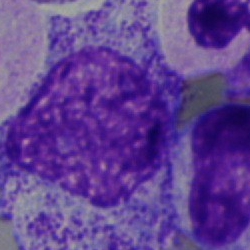

Myelocyte.